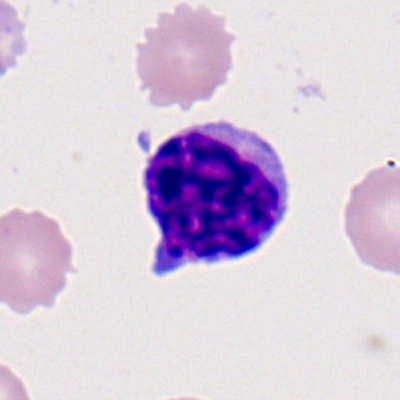 Q: What cell is this?
A: Lymphocyte.